Bone marrow smear; May-Grünwald-Giemsa/Pappenheim stain:
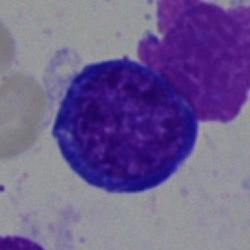
This is a normoblast.